Bone marrow smear; Pappenheim-stained; 40× objective, oil immersion — 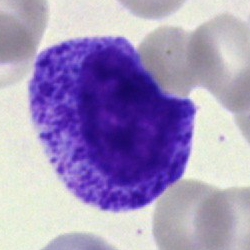

Impression — progranulocyte.